Bone marrow smear: 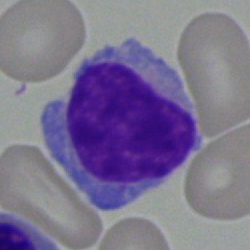 The cell shown is a lymphocyte.